40× oil immersion. Field centered on one cell. Bone marrow aspirate smear:
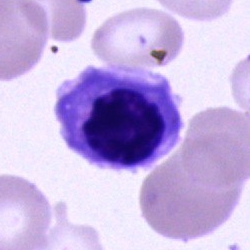

Q: What is the morphological classification of this cell?
A: This is a nucleated red blood cell.